Bone marrow smear.
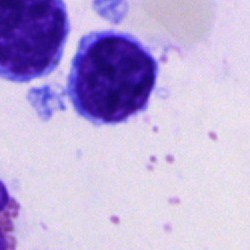 Lymphocyte.